Bone marrow aspirate smear; image size 250×250.
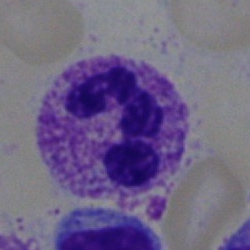

Cell type: polymorphonuclear neutrophil.